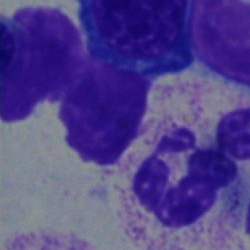Cell — neutrophil (segmented).